Bone marrow smear: 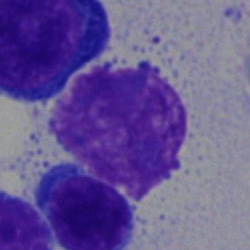

Q: What is shown here?
A: Artefact.